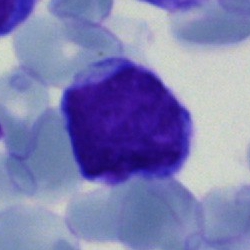 The morphological class is blast.